Bone marrow smear.
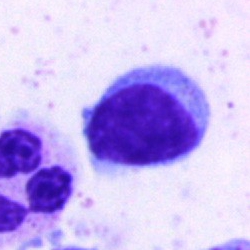

Cell at the center identified as a lymphocyte.